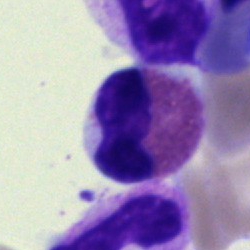An eosinophil.